Cell of interest centered in the field · bone marrow aspirate smear.
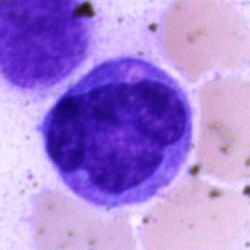Cell type = monocyte.